Cell of interest centered in the field · bone marrow smear · brightfield microscopy, 40× oil immersion
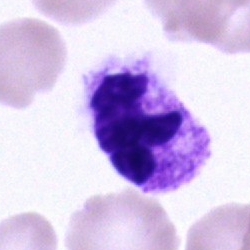

This is a neutrophil (segmented).